Bone marrow smear
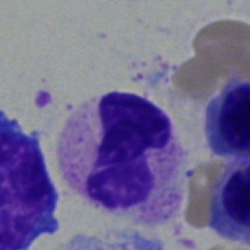Morphology → stab cell.